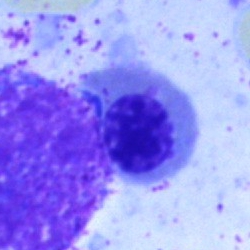 Specimen: bone marrow smear.
Classification: nucleated red cell.
Lineage: erythroid.